Single-cell crop. 250 by 250 pixels. Bone marrow aspirate smear.
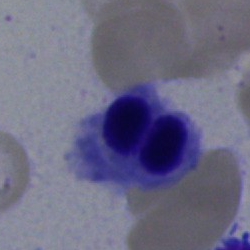 Classification: nucleated red blood cell.